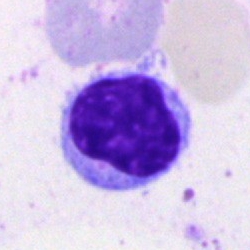Specimen: bone marrow aspirate smear.
Classification: lymphocyte.
Lineage: lymphoid.